Single-cell crop; bone marrow smear
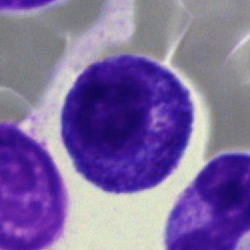 Q: What type of cell is this?
A: It is a myelocyte.